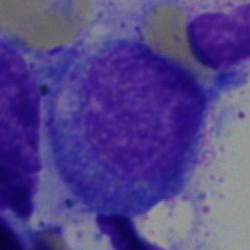
Q: What is the morphological classification of this cell?
A: It is a progranulocyte.